Bone marrow aspirate smear — 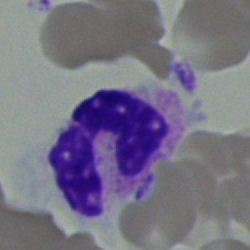

{"cell_type": "neutrophil (segmented)", "lineage": "myeloid"}